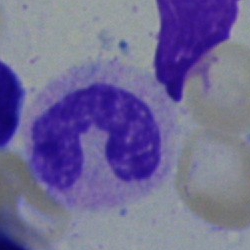

Morphology → band neutrophil.